Bone marrow smear:
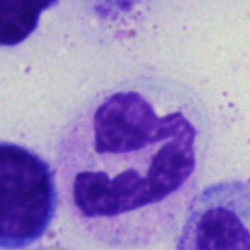Cell at the center identified as a polymorphonuclear neutrophil.